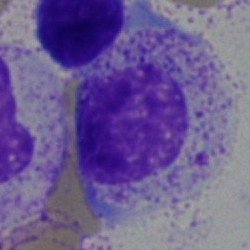Morphology → myelocyte.